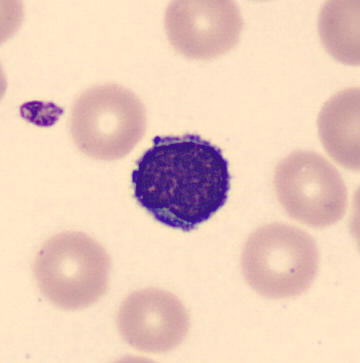
Preparation: Peripheral blood smear. Cropped around one cell.

{"cell_type": "lymphocyte", "lineage": "lymphoid"}